Peripheral blood film — 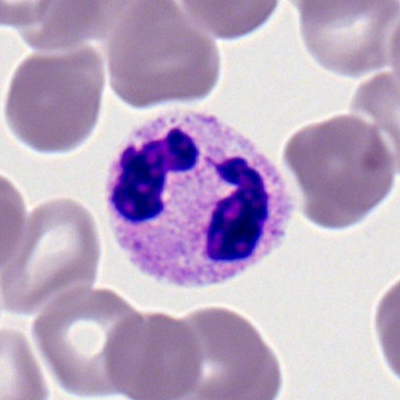

Q: What is the morphological classification of this cell?
A: A polymorphonuclear neutrophil.